Bone marrow smear:
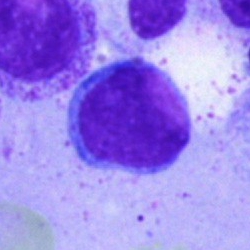
Cell at the center identified as a lymphocyte.